Brightfield, 40× oil-immersion objective; bone marrow aspirate smear; Pappenheim-stained
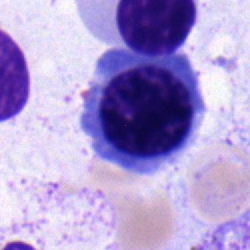
Morphology consistent with a nucleated red cell.